40× oil immersion. Field centered on one cell. Bone marrow aspirate smear — 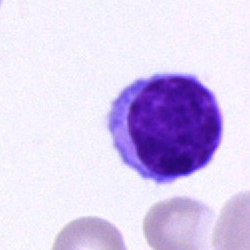Showing a lymphocyte.